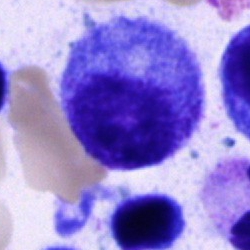

Morphology — progranulocyte.